Bone marrow smear — 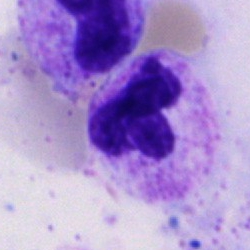

The cell shown is a polymorphonuclear neutrophil.